Peripheral blood film: 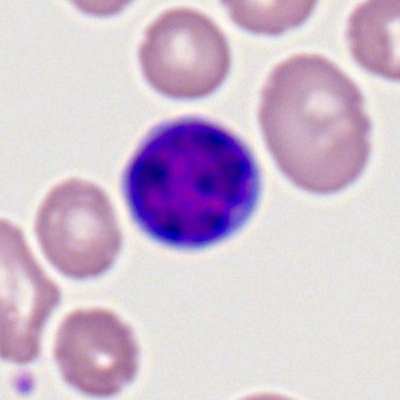Q: What cell is this?
A: A typical lymphocyte.